Bone marrow smear · brightfield, 40× oil-immersion objective:
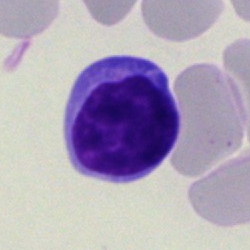 The cell shown is a lymphocyte.